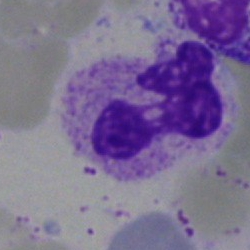
Classification — neutrophil (segmented).